Bone marrow aspirate smear; 40× objective, oil immersion:
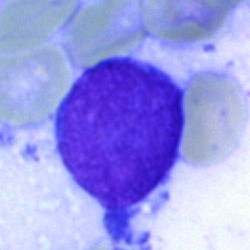
Morphology consistent with a blast.